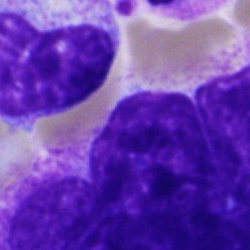 Impression → artefact.